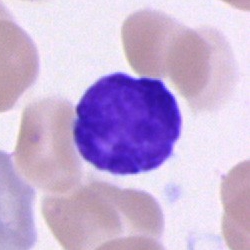
Morphological class = lymphocyte.